Bone marrow smear:
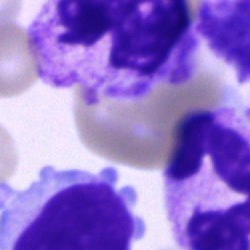
Cell at the center identified as a polymorphonuclear neutrophil.